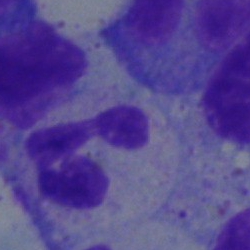 Cell at the center identified as a neutrophil (segmented).